Bone marrow aspirate smear
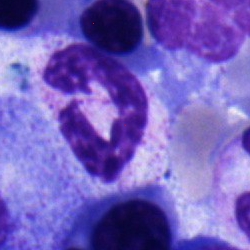 Q: Which cell type is shown here?
A: It is a band-form neutrophil.